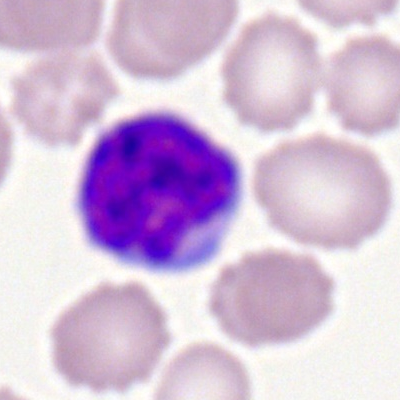
{"cell_type": "typical lymphocyte"}